Bone marrow aspirate smear.
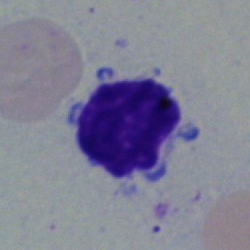 Q: What type of cell is this?
A: A lymphocyte.